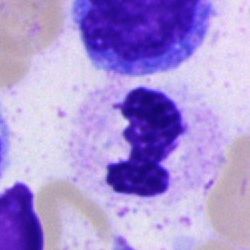 A neutrophil (segmented).